Bone marrow smear. May-Grünwald-Giemsa/Pappenheim stain.
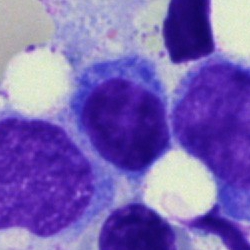 Q: What type of cell is this?
A: It is a lymphocyte.